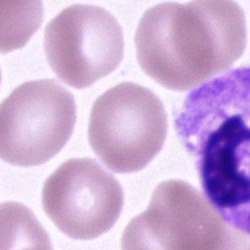 Cell: neutrophil (segmented).